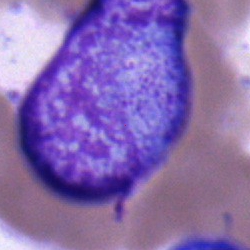

Cell = blast cell.